Bone marrow smear.
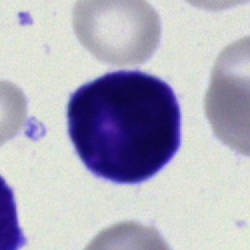
Morphology — blast.